Single-cell crop. Bone marrow aspirate smear.
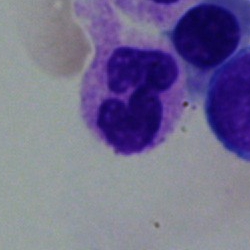Morphological class — neutrophil (segmented).